Bone marrow smear.
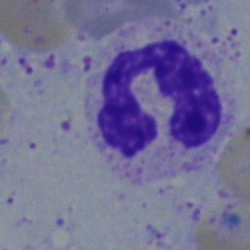
Q: What cell is this?
A: Polymorphonuclear neutrophil.